Bone marrow smear. Brightfield, 40× oil-immersion objective — 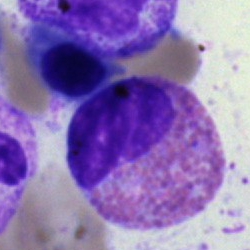 An eosinophilic granulocyte.